Image size 400×400 · peripheral blood film · M8 digital microscope (Precipoint), 100× oil immersion:
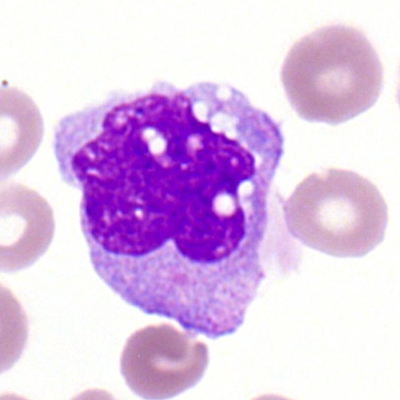
Cell at the center identified as a monocyte.